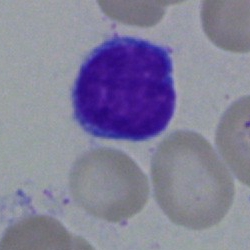Single-cell crop from a bone marrow smear: lymphocyte.